Bone marrow aspirate smear: 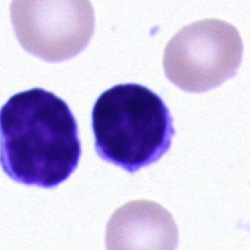
Cell type = lymphocyte.